Bone marrow smear.
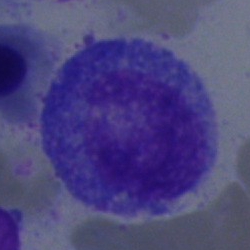
Morphological class = promyelocyte.